250×250 px. Bone marrow aspirate smear
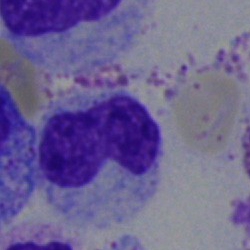
Showing a band neutrophil.